Bone marrow smear:
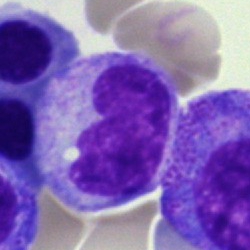
Cell at the center identified as a monocyte.